Bone marrow smear
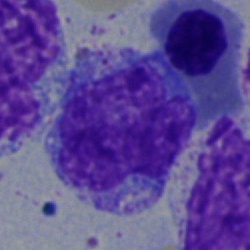 Classification: monocyte.